Bone marrow smear: 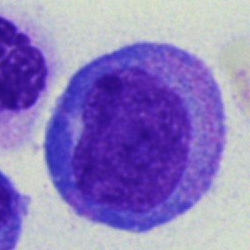The cell is progranulocyte.